250×250. Bone marrow smear. May-Grünwald-Giemsa/Pappenheim stain
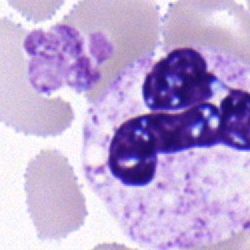

The morphological class is segmented neutrophil.